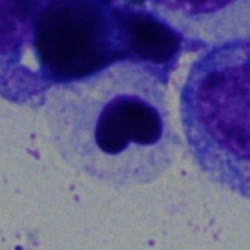Morphology — normoblast.